Bone marrow aspirate smear.
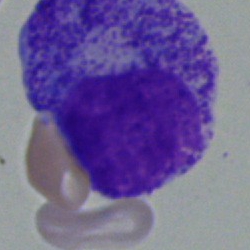

Cell at the center identified as a promyelocyte.